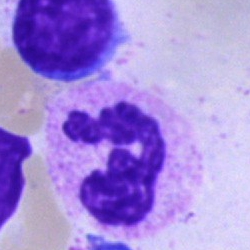Cell: neutrophil (segmented).